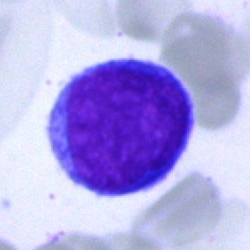 Specimen: bone marrow smear.
Morphological class: lymphocyte.
Lineage: lymphoid.